Bone marrow smear · MGG-stained
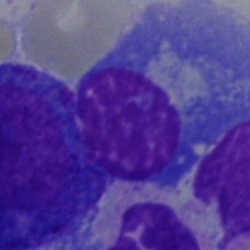 Q: What is shown here?
A: A plasmacyte.